250 by 250 pixels; bone marrow smear
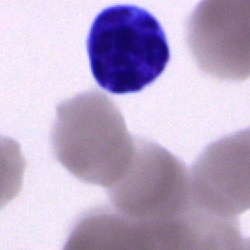Cell: lymphocyte.